Single-cell crop; bone marrow smear: 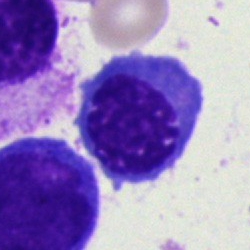 Morphology consistent with a normoblast.